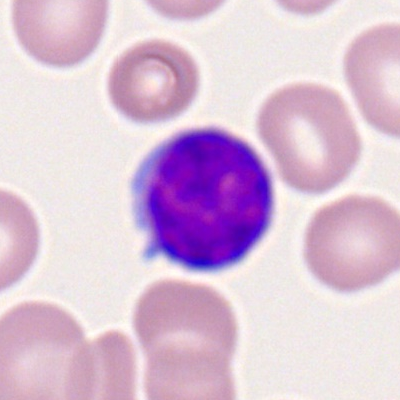Q: What type of cell is this?
A: Typical lymphocyte.